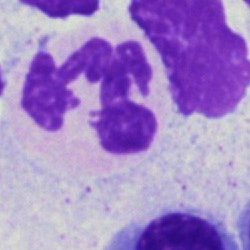 Classification: neutrophil (segmented).